Bone marrow aspirate smear; May-Grünwald-Giemsa stain.
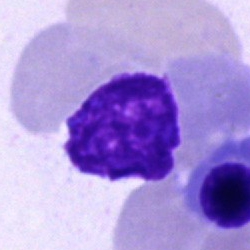 This is an artifact.